Bone marrow aspirate smear
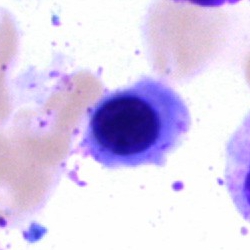
Morphological class — erythroblast.